Bone marrow smear — 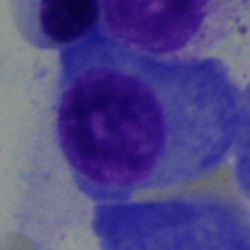Q: What cell is this?
A: It is a plasma cell.